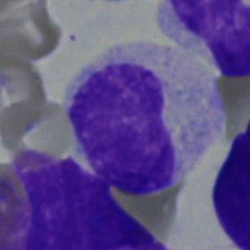
Q: Identify the cell.
A: A metamyelocyte.